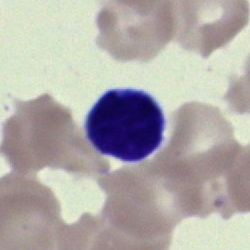
Morphological class: lymphocyte.